MGG-stained; 250 by 250 pixels; bone marrow aspirate smear
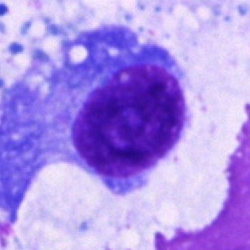Morphological class — plasma cell.